40× objective, oil immersion; MGG-stained; bone marrow smear.
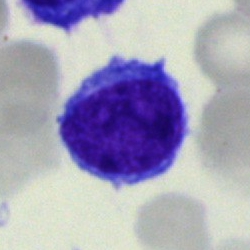 Morphological class: lymphocyte.